Bone marrow aspirate smear; MGG-stained:
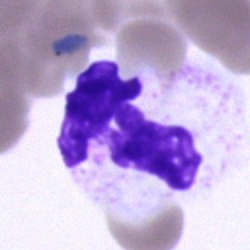 Cell at the center identified as a neutrophil (segmented).